Pappenheim-stained; bone marrow smear:
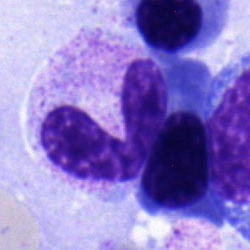

{"cell_type": "band neutrophil"}